Bone marrow aspirate smear · brightfield microscopy, 40× oil immersion · 250×250 px:
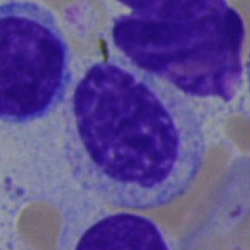

Morphological class: myelocyte.